Bone marrow smear; 250×250 px: 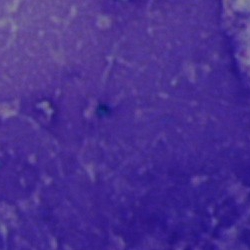This is an artifact.